250×250. Bone marrow smear: 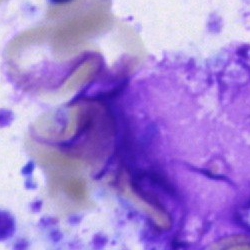This is an artifact.